Bone marrow aspirate smear: 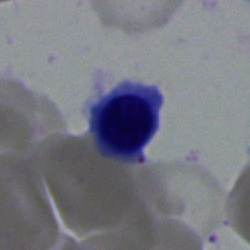
Classification = nucleated red cell.